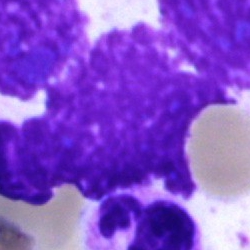Showing an artifact.